Bone marrow aspirate smear.
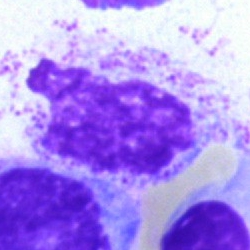Cell type = artifact.